Bone marrow aspirate smear: 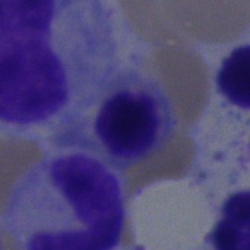The cell is nucleated red cell.